Peripheral blood smear. Field centered on one cell:
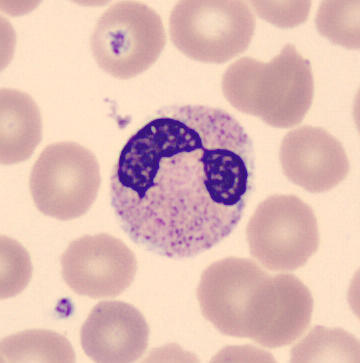

Cell = segmented neutrophil.